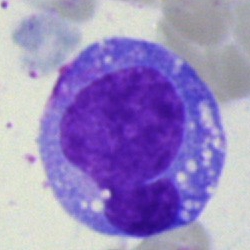

Q: What is shown here?
A: This is a blast.